Bone marrow aspirate smear:
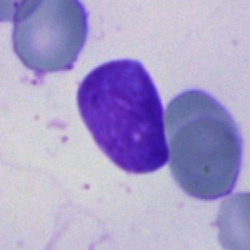Cell — artifact.